Bone marrow aspirate smear; 40× oil immersion.
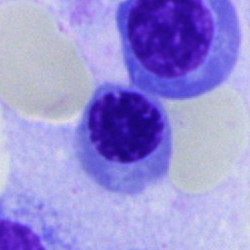
The cell type is nucleated red blood cell.